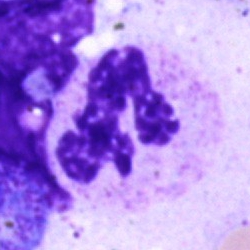 Q: What type of cell is this?
A: A segmented neutrophil.